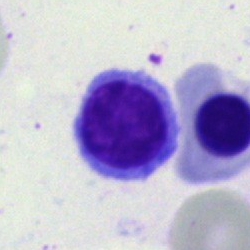
Specimen: bone marrow smear.
Cell type: lymphocyte.